Bone marrow aspirate smear:
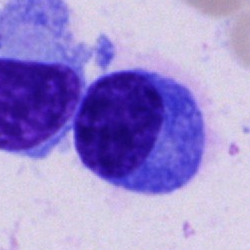

The cell type is plasmacyte.